Image size 250×250 · bone marrow aspirate smear — 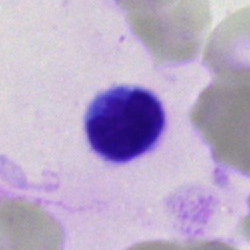

The cell is lymphocyte.